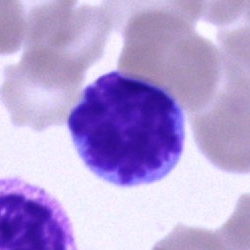

{"cell_type": "lymphocyte", "lineage": "lymphoid"}